Bone marrow smear:
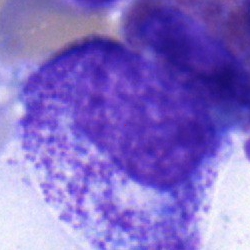 Showing a promyelocyte.